Bone marrow smear:
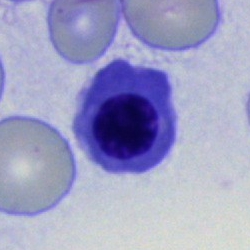

This is a nucleated red blood cell.